Bone marrow smear; 250×250 px:
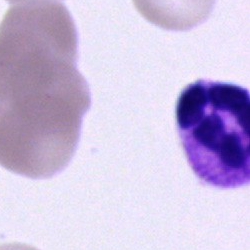

Showing a polymorphonuclear neutrophil.